Bone marrow smear · brightfield microscopy, 40× oil immersion · Pappenheim-stained
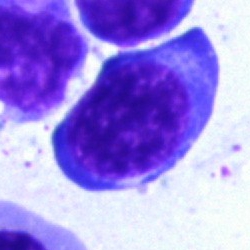

Morphological class = nucleated red blood cell.